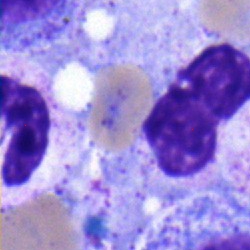Bone marrow aspirate smear, cell at the center — neutrophil (segmented).